Bone marrow aspirate smear; 40× oil immersion: 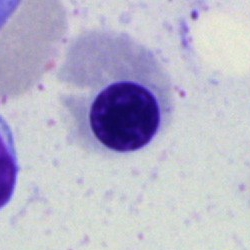
Cell at the center identified as an erythroblast.